Bone marrow smear:
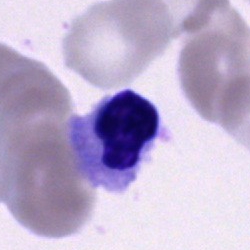

The cell type is unidentifiable cell.